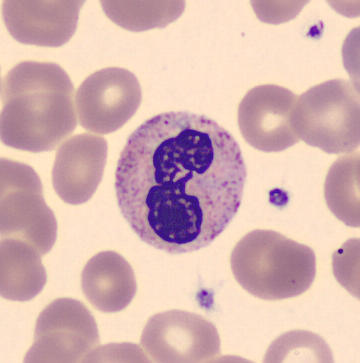 Specimen: peripheral blood smear.
Classification: neutrophil (segmented).
Lineage: myeloid.